40× objective, oil immersion. Cropped around one cell. Bone marrow aspirate smear:
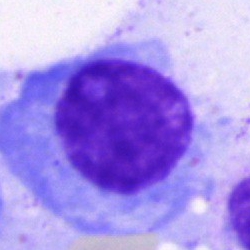
Q: What is shown here?
A: Plasmacyte.